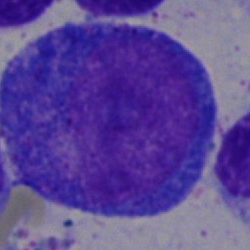

Bone marrow smear showing a promyelocyte.